Bone marrow aspirate smear — 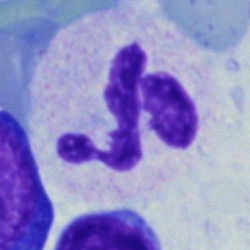
The cell shown is a segmented neutrophil.